Cropped around one cell · bone marrow smear — 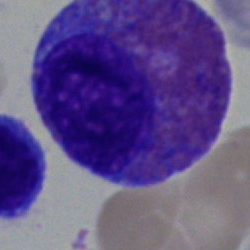

Cell type — eosinophil.